Bone marrow aspirate smear:
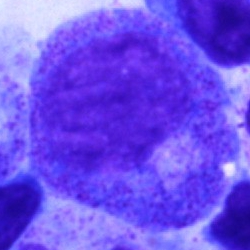

Cell at the center identified as a promyelocyte.